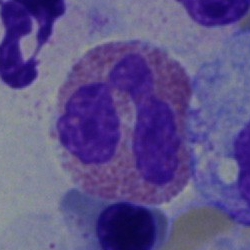 Cell at the center identified as an eosinophil.